Bone marrow smear.
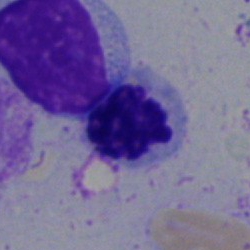

Cell — nucleated red blood cell.